Bone marrow aspirate smear
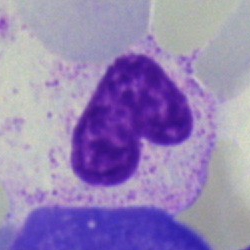

Morphology → artifact.